Bone marrow smear · image size 250×250 · May-Grünwald-Giemsa/Pappenheim stain — 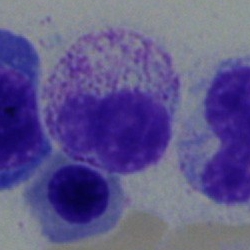

The morphological class is metamyelocyte.